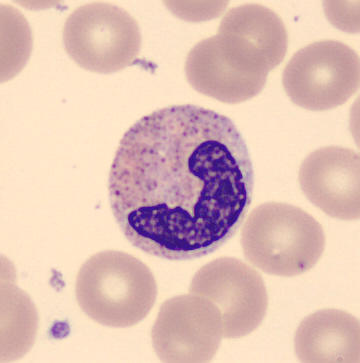
Specimen: peripheral blood smear.
Morphological class: neutrophil (band).
Lineage: myeloid.